Bone marrow smear:
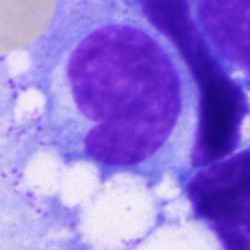
This is a blast cell.